Bone marrow aspirate smear.
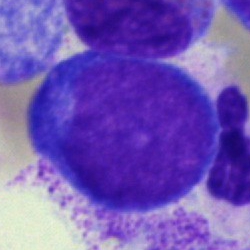
Specimen: bone marrow aspirate smear.
Cell type: proerythroblast.
Lineage: erythroid.